Bone marrow aspirate smear:
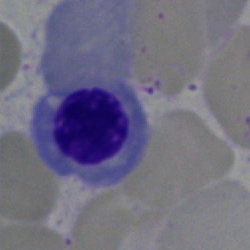Morphology consistent with a nucleated red cell.